Bone marrow aspirate smear: 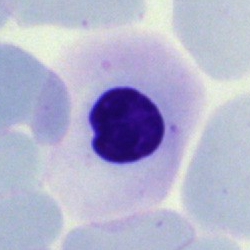
Morphology — nucleated red blood cell.